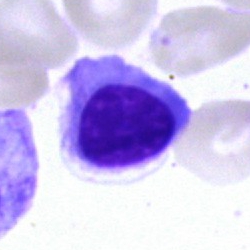 Q: What is the morphological classification of this cell?
A: This is a lymphocyte.